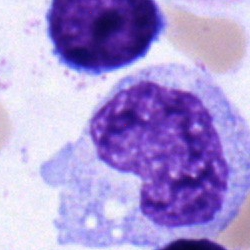 Cell type — monocyte.